Cell of interest centered in the field. 250×250 px. Bone marrow aspirate smear
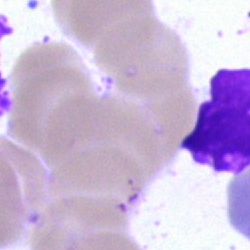 The morphological class is artefact.